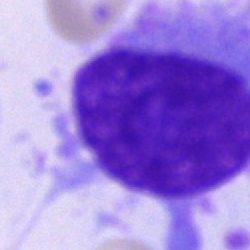 Cell — plasma cell.